Bone marrow aspirate smear:
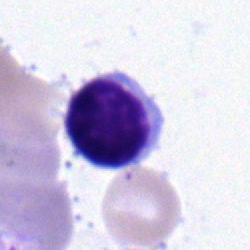Morphology — lymphocyte.